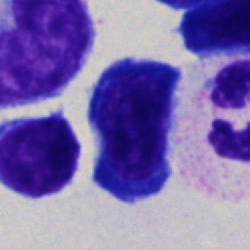
A normoblast on a bone marrow smear.